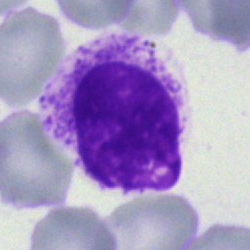

Artefact.